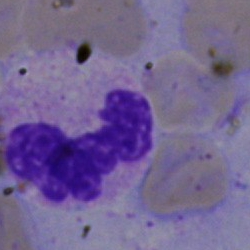Q: What cell is this?
A: This is a segmented neutrophil.